Bone marrow smear:
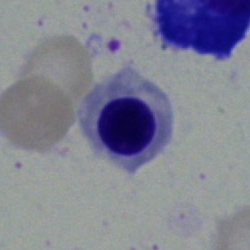
An erythroblast.